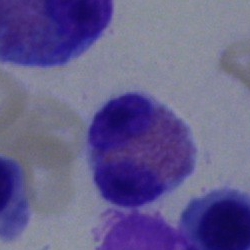

This is an eosinophil.